Bone marrow smear. Image size 250×250 — 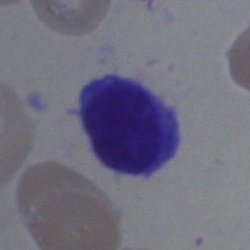
Morphology consistent with a lymphocyte.